Brightfield, 40× oil-immersion objective · bone marrow aspirate smear
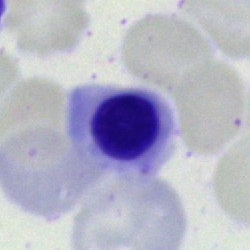 Impression → erythroblast.